250 by 250 pixels; bone marrow smear
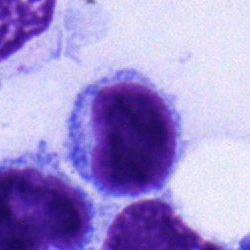

Morphology — lymphocyte.